Peripheral blood film: 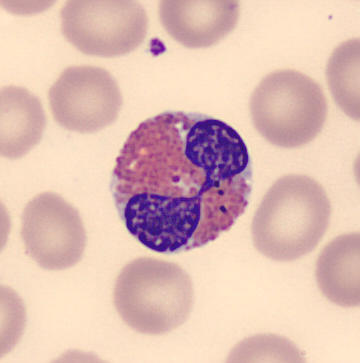

Impression → eosinophil.